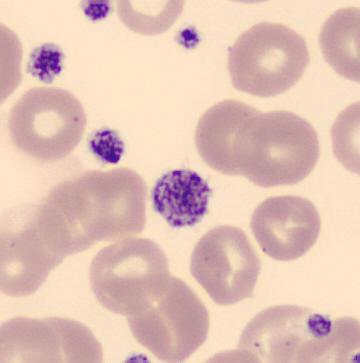
Acquisition: Peripheral blood smear. Cell type = platelet.